Peripheral blood smear:
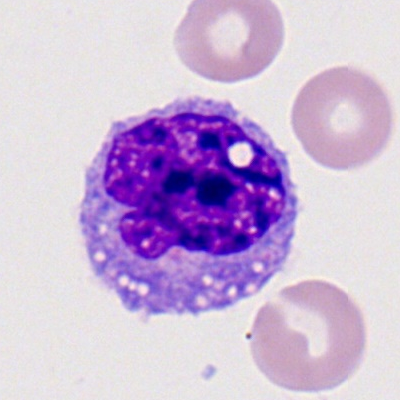Q: What is the morphological classification of this cell?
A: A monocyte.